Bone marrow aspirate smear — 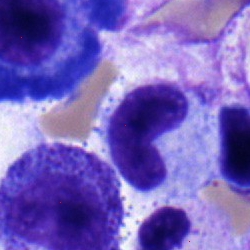 The cell is stab cell.